Bone marrow aspirate smear: 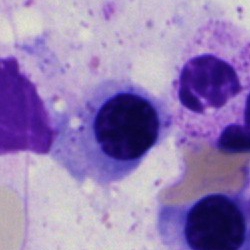Showing a nucleated red cell.